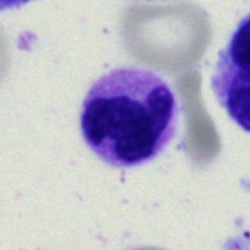Cell type — segmented neutrophil.